Bone marrow aspirate smear:
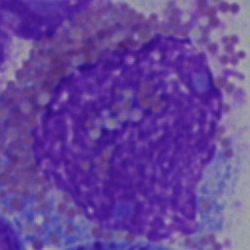
Morphology consistent with an eosinophilic granulocyte.